Bone marrow smear — 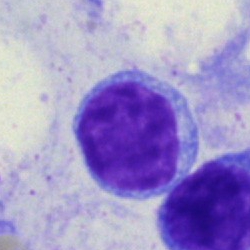

Specimen: bone marrow aspirate smear.
Cell: lymphocyte.